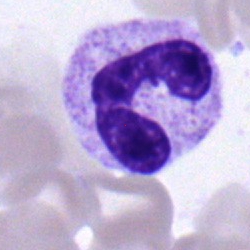 Cell at the center identified as a neutrophil (band).